Bone marrow aspirate smear: 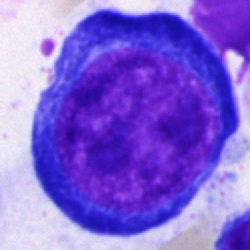

Morphology — proerythroblast.